Peripheral blood smear:
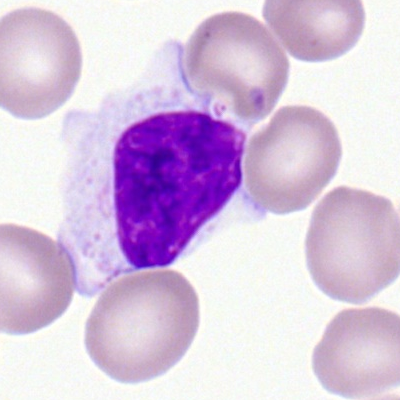
Q: What type of cell is this?
A: It is a lymphocyte.